Peripheral blood smear: 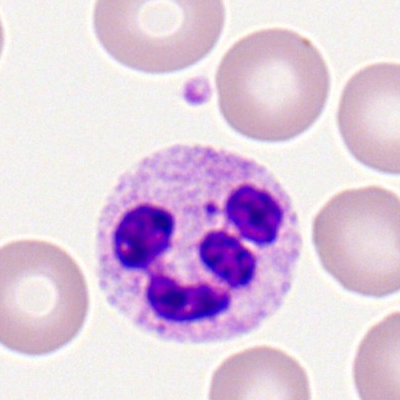

Classification — neutrophil (segmented).